Bone marrow smear. Cell of interest centered in the field.
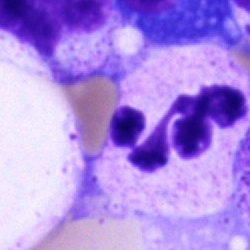Classification = neutrophil (segmented).